Bone marrow smear — 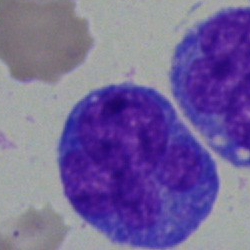

Specimen: bone marrow aspirate smear.
Cell type: blast cell.